Bone marrow aspirate smear
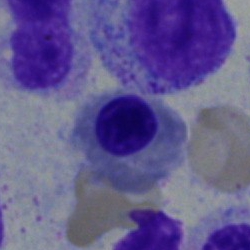Q: What cell is this?
A: It is an erythroblast.